Bone marrow aspirate smear. 250×250: 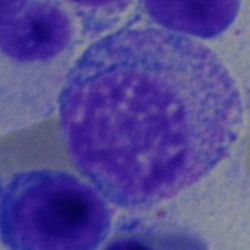

Q: Identify the cell.
A: Progranulocyte.